400×400. Peripheral blood film
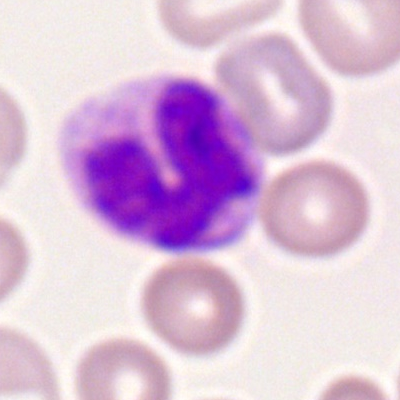
Specimen: peripheral blood smear.
Morphological class: basophil.
Lineage: myeloid.